Cell of interest centered in the field · bone marrow aspirate smear: 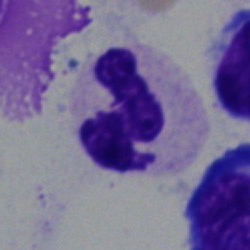
The cell type is segmented neutrophil.